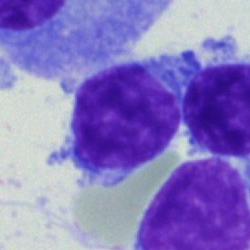

Q: Which cell type is shown here?
A: This is a lymphocyte.